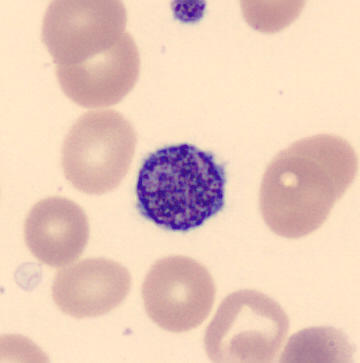Classification = thrombocyte.

Image: Peripheral blood smear.